Bone marrow smear · MGG-stained · single-cell crop:
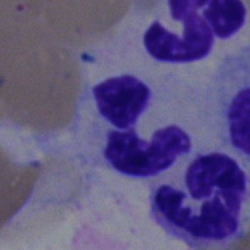
Cell type — polymorphonuclear neutrophil.